Bone marrow smear: 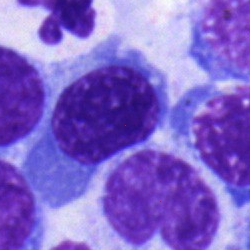 Showing a nucleated red cell.